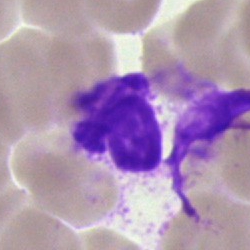Morphology — artefact.